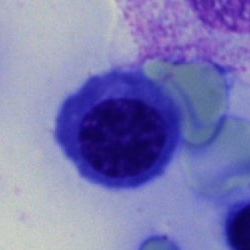
Morphological class: nucleated red blood cell.